Cell of interest centered in the field. Bone marrow aspirate smear. Brightfield microscopy, 40× oil immersion:
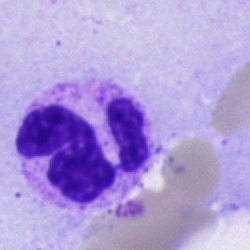 Cell: polymorphonuclear neutrophil.